Bone marrow smear: 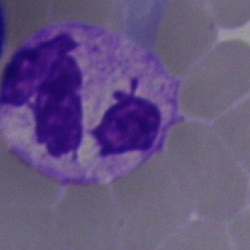 Morphological class = neutrophil (segmented).